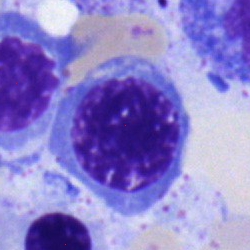
Cell type: normoblast.